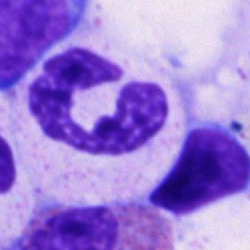

Cell: polymorphonuclear neutrophil.